Bone marrow smear.
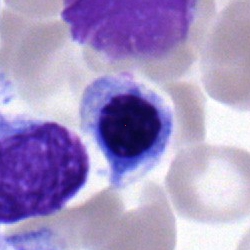Cell type: erythroblast.